May-Grünwald-Giemsa stain; cropped around one cell; bone marrow aspirate smear:
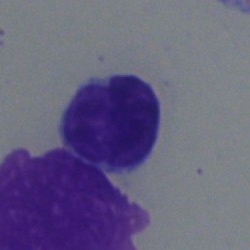 Q: What type of cell is this?
A: Lymphocyte.